40× objective, oil immersion; May-Grünwald-Giemsa stain; bone marrow smear — 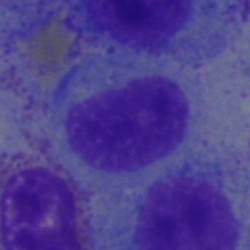

A myelocyte.